Bone marrow smear
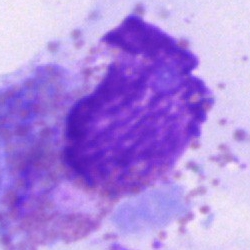

This is an artefact.